Bone marrow smear:
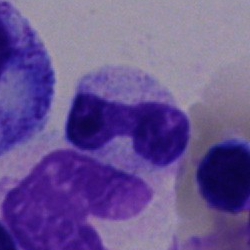

The cell type is band neutrophil.